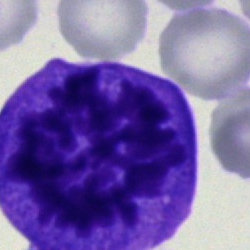 Artifact.